Bone marrow smear
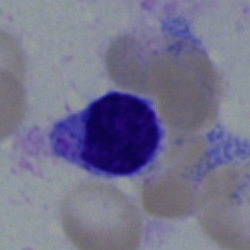 A lymphocyte.